Peripheral blood film
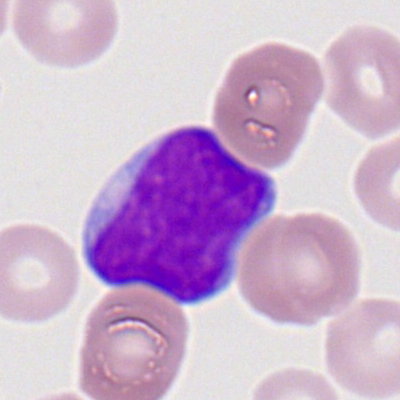Morphological class: myeloid blast.